Bone marrow smear. Pappenheim-stained. 40× oil immersion
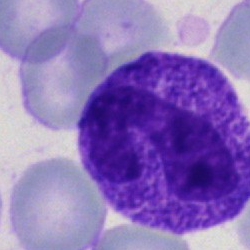{"cell_type": "band-form neutrophil", "lineage": "myeloid"}